Bone marrow smear:
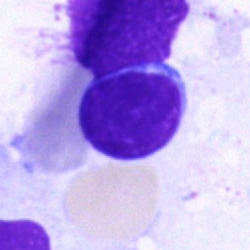

Morphology — lymphocyte.